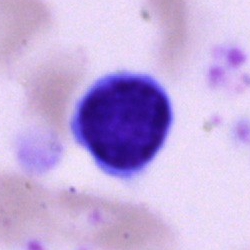Specimen: bone marrow aspirate smear.
Classification: lymphocyte.